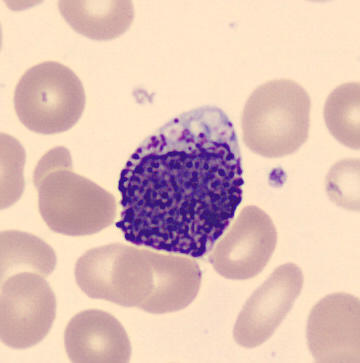
Q: What is shown here?
A: A basophil.